Bone marrow smear: 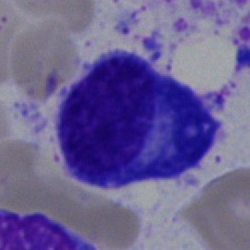A plasmacyte.